Bone marrow smear.
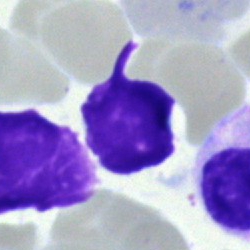 Q: What is shown here?
A: It is an artefact.